May-Grünwald-Giemsa stain. Bone marrow aspirate smear:
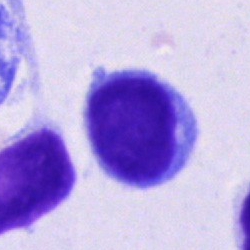

{"cell_type": "lymphocyte"}